Bone marrow aspirate smear.
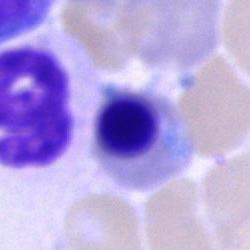

Nucleated red cell.